Single-cell crop · bone marrow smear · 250 by 250 pixels: 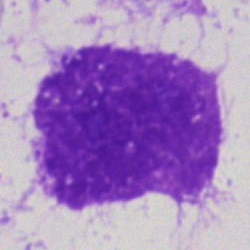Impression — artefact.